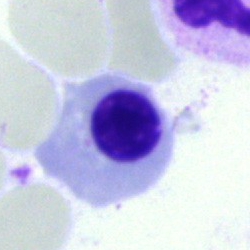Morphology → erythroblast.